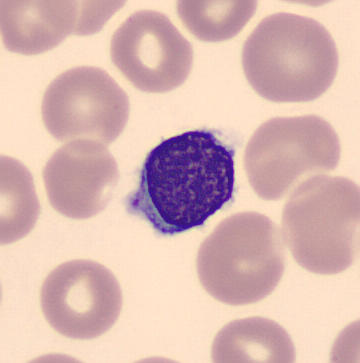Peripheral blood film. Automated cell imaging (CellaVision DM96). Field centered on one cell. The cell type is lymphocyte.